Bone marrow smear — 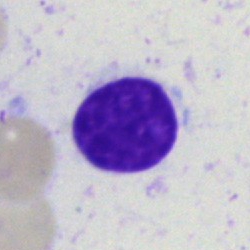
A lymphocyte.